Bone marrow smear
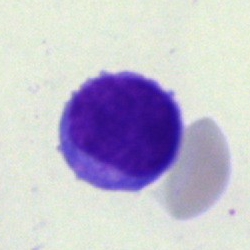

Specimen: bone marrow aspirate smear.
Classification: lymphocyte.
Lineage: lymphoid.